Bone marrow aspirate smear. 40× objective, oil immersion — 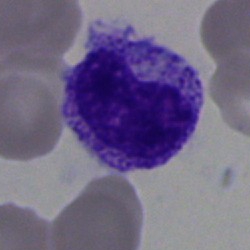 Specimen: bone marrow aspirate smear.
Cell type: myelocyte.
Lineage: myeloid.